Bone marrow aspirate smear: 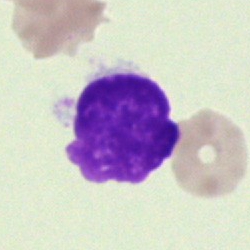 Specimen: bone marrow smear.
Classification: unidentifiable cell.